Bone marrow smear: 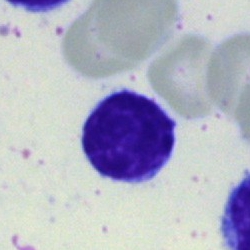
{"cell_type": "lymphocyte", "lineage": "lymphoid"}